40× oil immersion; bone marrow smear — 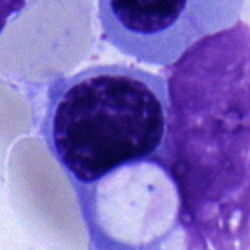

Cell: erythroblast.